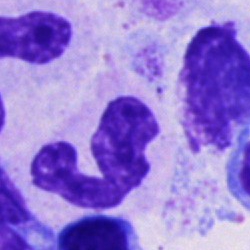 Specimen: bone marrow aspirate smear.
Cell type: neutrophil (segmented).
Lineage: myeloid.